Bone marrow smear:
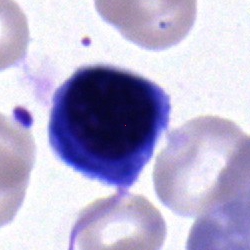

Cell at the center identified as an erythroblast.